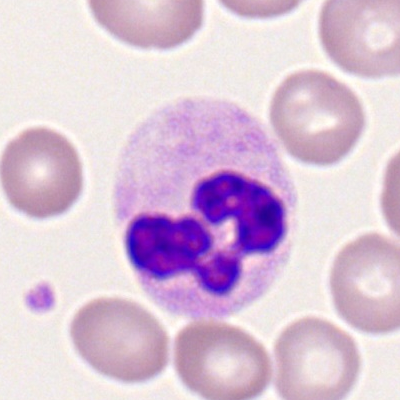Q: Identify the cell.
A: This is a polymorphonuclear neutrophil.